Bone marrow smear
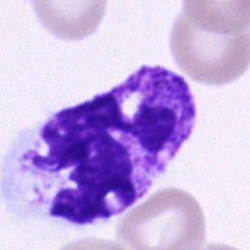

Q: Identify the cell.
A: A polymorphonuclear neutrophil.